Bone marrow aspirate smear:
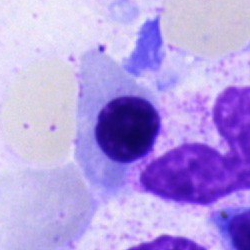
Classification = normoblast.